Bone marrow aspirate smear; cropped around one cell — 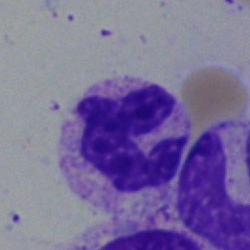
This is a segmented neutrophil.